Bone marrow smear — 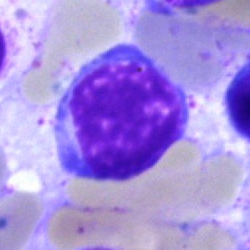
Impression — lymphocyte.